Bone marrow smear: 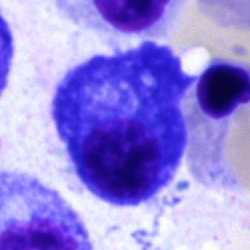
Showing a plasma cell.